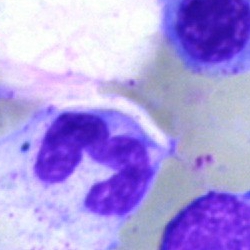
This is a polymorphonuclear neutrophil.